Bone marrow aspirate smear · MGG-stained.
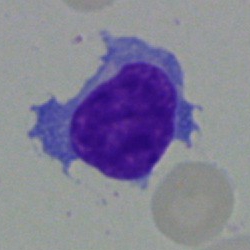The cell shown is a lymphocyte.